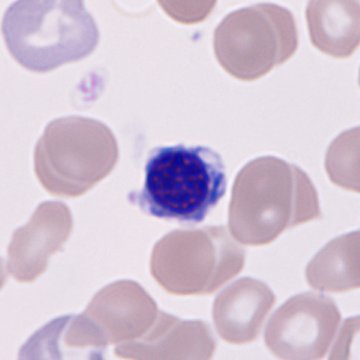 The morphological class is normoblast.